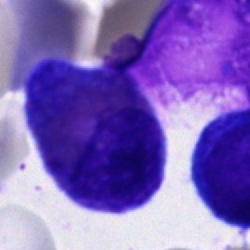

Specimen: bone marrow aspirate smear.
Classification: eosinophilic granulocyte.
Lineage: myeloid.